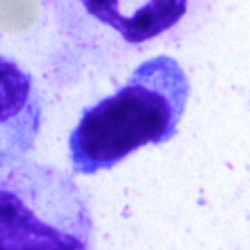
Q: What type of cell is this?
A: A lymphocyte.